Bone marrow smear. 250 by 250 pixels
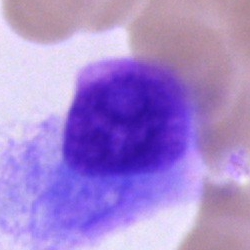

Cell type: plasma cell.